Bone marrow smear: 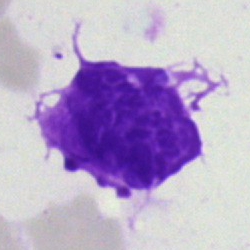 Cell at the center identified as an artifact.